Bone marrow smear; cell of interest centered in the field: 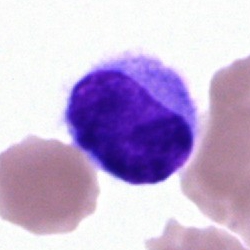Impression → hairy cell.